Bone marrow aspirate smear:
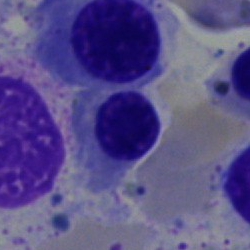Morphology — nucleated red cell.